Brightfield, 40× oil-immersion objective. Bone marrow aspirate smear. Single-cell crop.
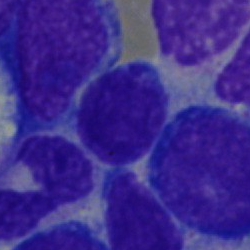

Q: What is shown here?
A: It is a lymphocyte.